Bone marrow aspirate smear
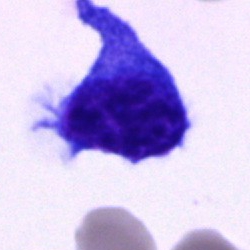
Cell type: blast.